Pappenheim-stained. Bone marrow smear. Single-cell crop
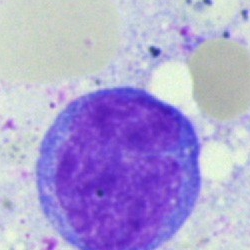

The classification is monocyte.